Bone marrow aspirate smear
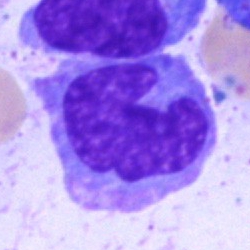
This is a monocyte.